250 by 250 pixels; cropped around one cell; bone marrow smear — 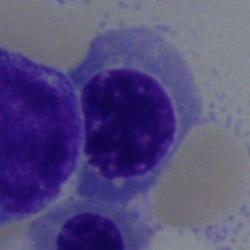 Erythroblast.